Bone marrow smear:
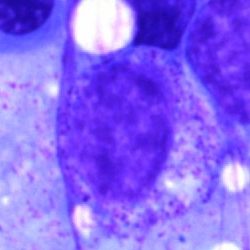

Morphology consistent with a myelocyte.